Bone marrow smear: 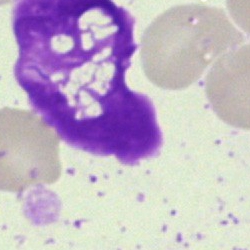 Specimen: bone marrow aspirate smear.
Classification: artefact.